Bone marrow aspirate smear:
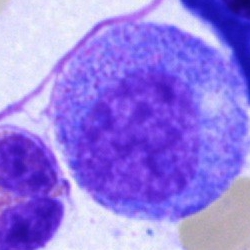
Morphology consistent with a progranulocyte.